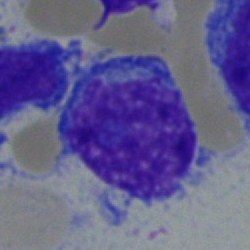 Cell at the center identified as a lymphocyte.